Bone marrow aspirate smear:
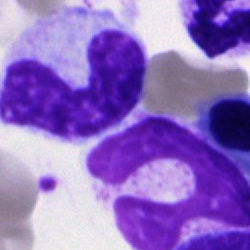
Morphology consistent with a stab cell.